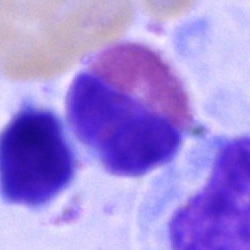 Q: What is shown here?
A: It is an eosinophil.